Brightfield microscopy, 40× oil immersion · 250×250 · bone marrow aspirate smear:
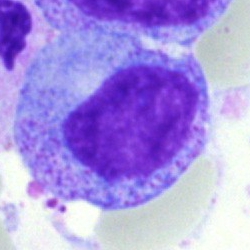
A progranulocyte.